Bone marrow aspirate smear; Pappenheim-stained; 250×250 px.
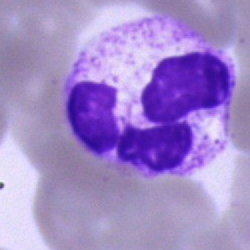Q: Which cell type is shown here?
A: This is a polymorphonuclear neutrophil.